Bone marrow aspirate smear — 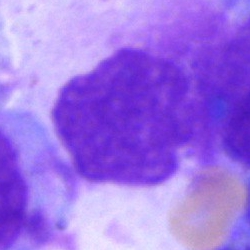Q: What is shown here?
A: Artifact.